40× oil immersion; bone marrow smear.
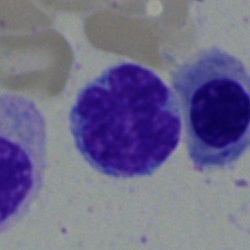
Classification = lymphocyte.